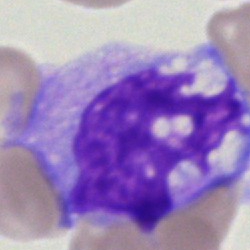Cell at the center identified as a monocyte.